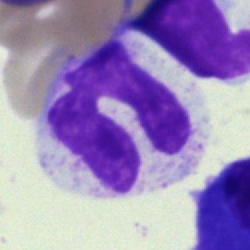
Showing a segmented neutrophil.